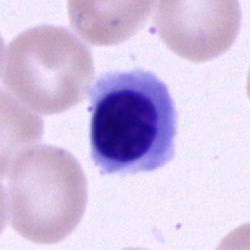 Q: What is the morphological classification of this cell?
A: This is a nucleated red cell.